Bone marrow aspirate smear — 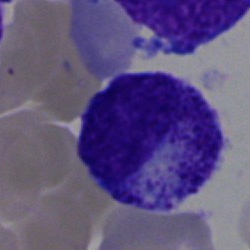
Morphology consistent with a progranulocyte.